May-Grünwald-Giemsa/Pappenheim stain; bone marrow aspirate smear.
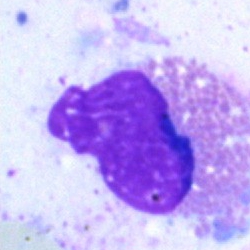
Cell — artefact.